250×250 px; bone marrow smear; field centered on one cell.
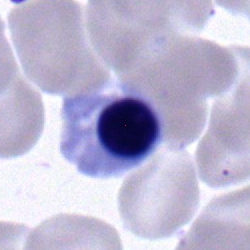Specimen: bone marrow aspirate smear.
Cell: nucleated red cell.